Bone marrow smear; May-Grünwald-Giemsa/Pappenheim stain
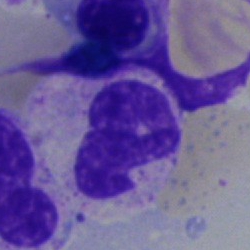Morphological class: polymorphonuclear neutrophil.